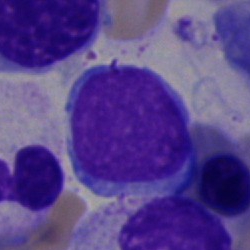

The cell type is lymphocyte.